Bone marrow smear.
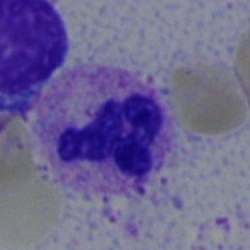 Morphology — neutrophil (segmented).